Single-cell crop · bone marrow smear · 250 by 250 pixels
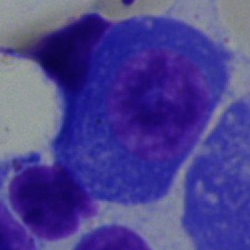Q: What is the morphological classification of this cell?
A: It is a plasma cell.